Bone marrow smear: 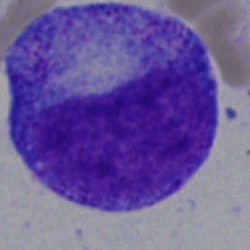
Morphological class = progranulocyte.